MGG-stained. 40× objective, oil immersion. Bone marrow aspirate smear:
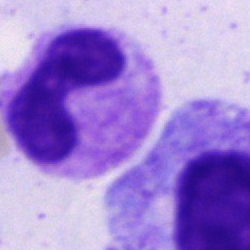 Morphology — neutrophil (band).